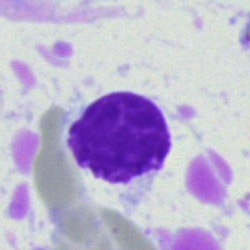 The morphological class is artefact.